Peripheral blood smear
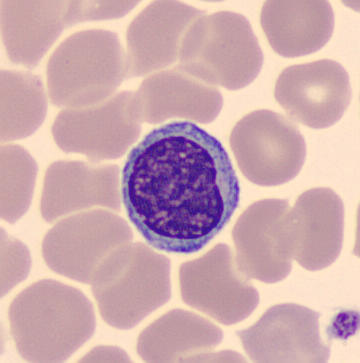The cell shown is a lymphocyte.